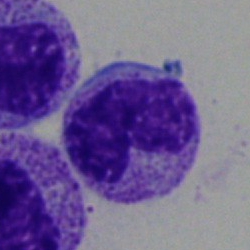
Cell — metamyelocyte.